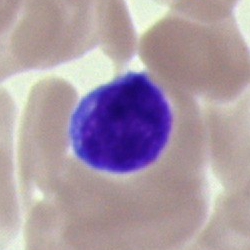

Q: What is shown here?
A: This is a lymphocyte.